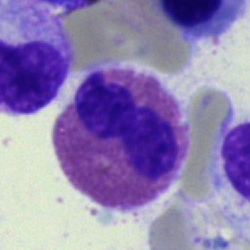Single-cell crop from a bone marrow smear: eosinophil.